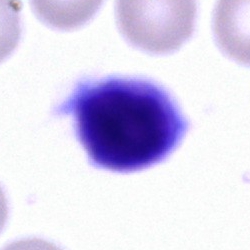

Cell type: lymphocyte.